Bone marrow smear · Pappenheim-stained
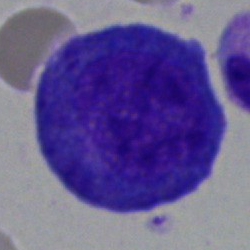 Specimen: bone marrow smear.
Morphological class: progranulocyte.